CellaVision DM96; single-cell crop; peripheral blood smear.
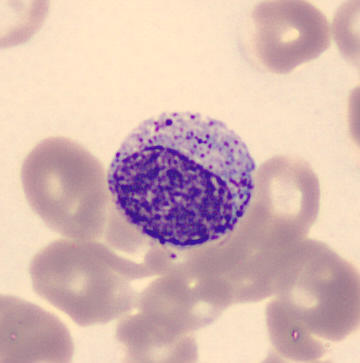

Showing a myelocyte.